Peripheral blood smear; single-cell crop; 100× oil immersion.
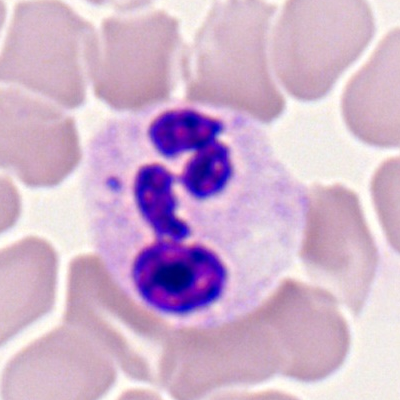The cell shown is a neutrophil (segmented).